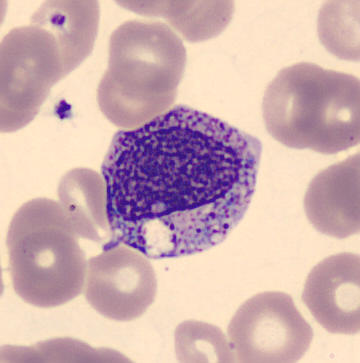 Cell type = myelocyte.